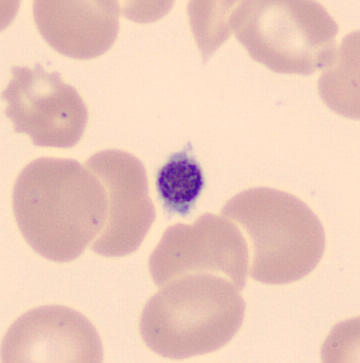
Image: Peripheral blood smear. 360×363 px. CellaVision DM96.

Q: What is this?
A: A thrombocyte.